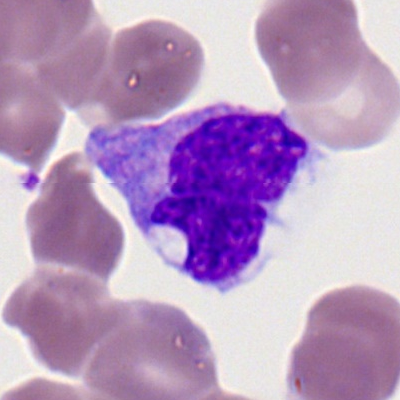

This is a monocyte.